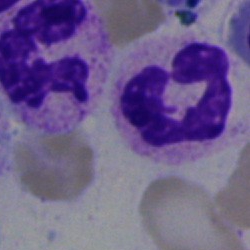

The morphological class is segmented neutrophil.